Peripheral blood film
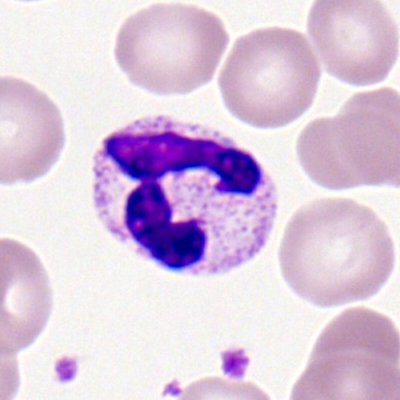 Cell type = polymorphonuclear neutrophil.